Peripheral blood film. Image size 400×400.
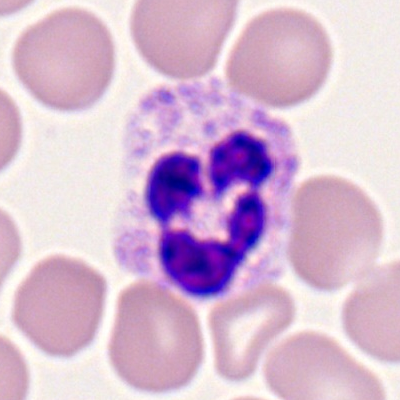 {"cell_type": "polymorphonuclear neutrophil", "lineage": "myeloid"}